Bone marrow smear.
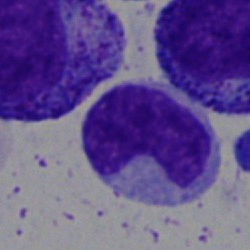 Cell at the center identified as a neutrophil (band).